Peripheral blood film:
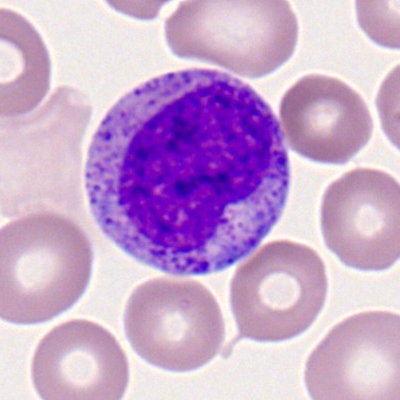Cell = myelocyte.